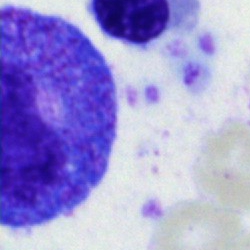
Specimen: bone marrow smear.
Cell type: unidentifiable cell.